Bone marrow smear. Brightfield microscopy, 40× oil immersion — 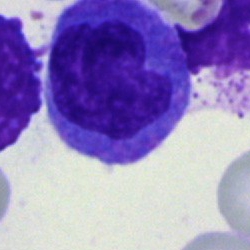
Monocyte.